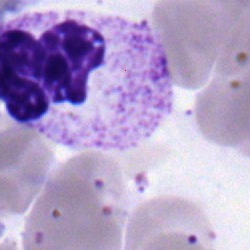Morphological class = segmented neutrophil.